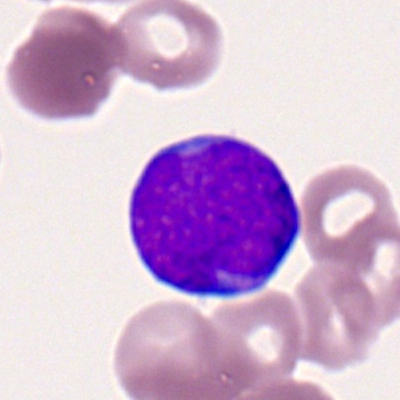

The classification is myeloblast.